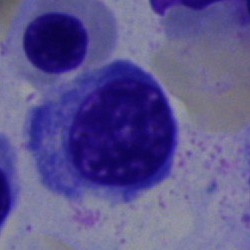 The cell type is normoblast.